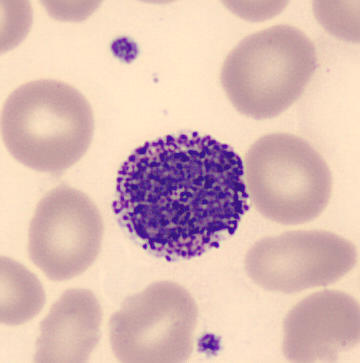Peripheral blood film; MGG stain.

Morphology — basophilic granulocyte.